Bone marrow aspirate smear
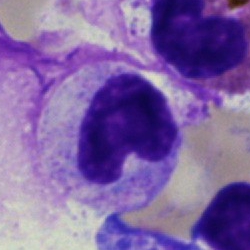 Specimen: bone marrow smear.
Cell: stab cell.
Lineage: myeloid.